40× objective, oil immersion; bone marrow aspirate smear
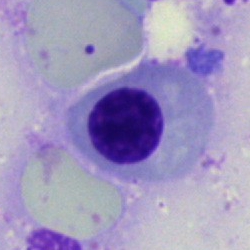 Specimen: bone marrow smear.
Cell: nucleated red blood cell.